Bone marrow smear.
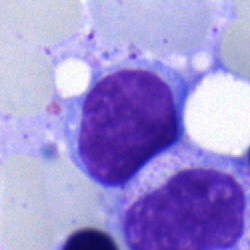 Morphology consistent with a lymphocyte.